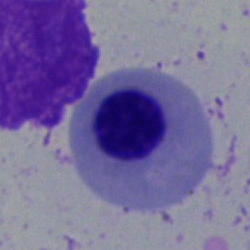

Bone marrow aspirate smear, cell at the center — nucleated red cell.